Image size 250×250; bone marrow aspirate smear
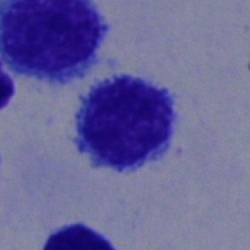 Cell: lymphocyte.